Brightfield, 40× oil-immersion objective; cell of interest centered in the field; bone marrow aspirate smear: 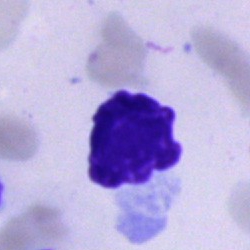Q: What is shown here?
A: Artifact.